Brightfield microscopy, 40× oil immersion. Bone marrow aspirate smear
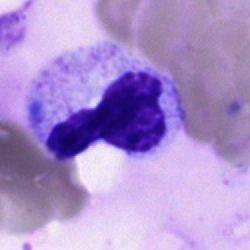Showing a neutrophil (segmented).